May-Grünwald-Giemsa/Pappenheim stain; bone marrow aspirate smear — 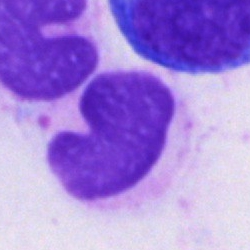

The morphological class is artefact.